Cropped around one cell · bone marrow smear — 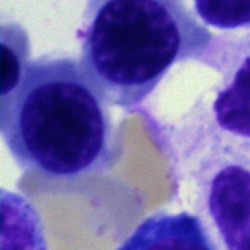
Specimen: bone marrow smear.
Cell: erythroblast.